Bone marrow smear: 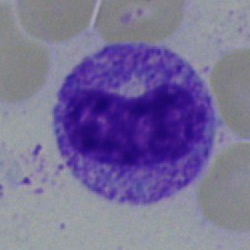 Cell type: metamyelocyte.